Brightfield microscopy, 40× oil immersion · bone marrow aspirate smear — 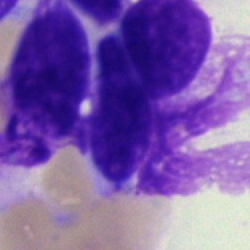
Q: What is shown here?
A: This is an artefact.